Field centered on one cell; bone marrow aspirate smear:
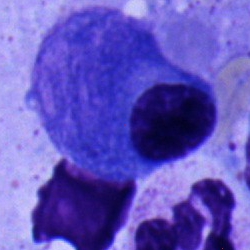
Morphological class = plasmacyte.